May-Grünwald-Giemsa/Pappenheim stain. Bone marrow aspirate smear:
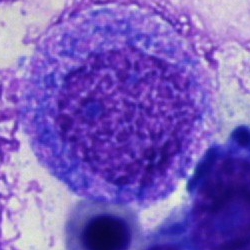
Classification: promyelocyte.